Bone marrow aspirate smear — 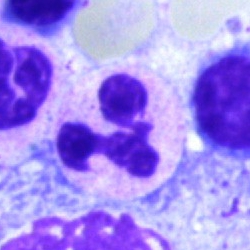

Neutrophil (segmented).